Bone marrow aspirate smear.
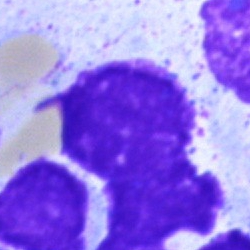 Q: What is shown here?
A: It is an artefact.